Bone marrow smear
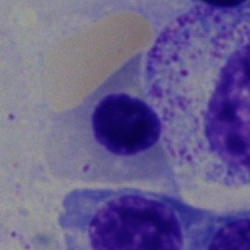
A nucleated red blood cell.